250 by 250 pixels; bone marrow aspirate smear:
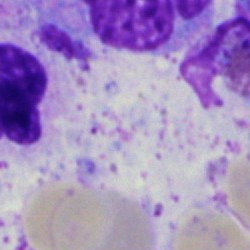
Q: What is shown here?
A: Artefact.